Pappenheim-stained; brightfield microscopy, 40× oil immersion; bone marrow smear — 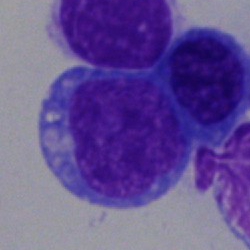Cell: blast cell.